Bone marrow smear — 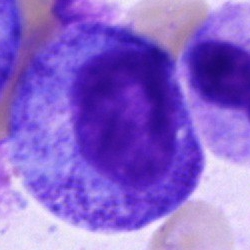

Specimen: bone marrow smear.
Classification: promyelocyte.
Lineage: myeloid.